Field centered on one cell · 40× oil immersion · bone marrow aspirate smear:
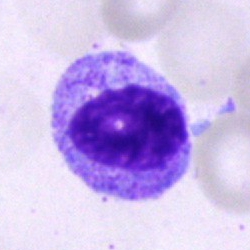

Q: What cell is this?
A: A myelocyte.